Bone marrow aspirate smear; 250×250 — 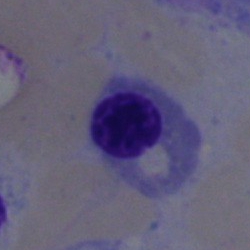Cell = nucleated red blood cell.